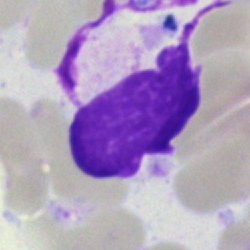 Impression — artifact.